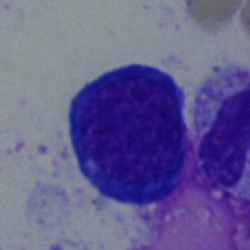 Bone marrow smear showing an erythroblast.